MGG stain; peripheral blood film; image size 360×363:
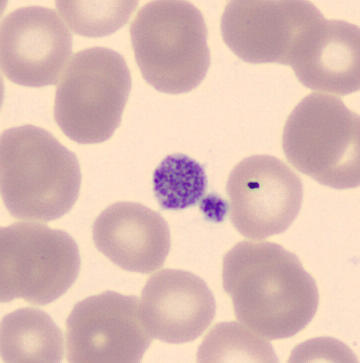

Specimen: peripheral blood film.
Classification: platelet.